Bone marrow smear. Cropped around one cell:
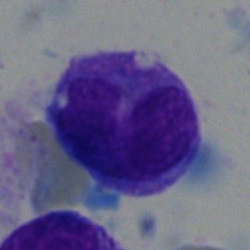 Morphology consistent with a monocyte.